Bone marrow aspirate smear. MGG-stained. Brightfield, 40× oil-immersion objective: 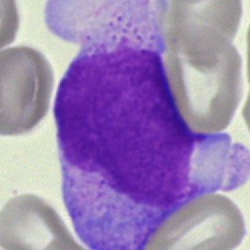Q: What is the morphological classification of this cell?
A: Blast.